100× oil immersion · Romanowsky stain · peripheral blood smear
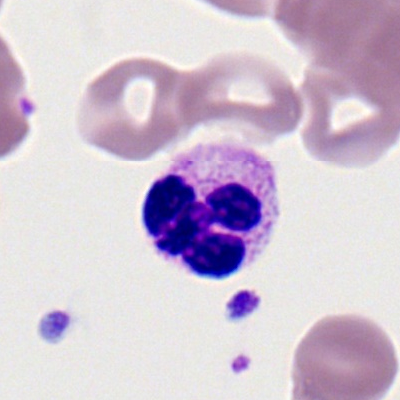
Cell at the center identified as a neutrophil (segmented).